Bone marrow aspirate smear.
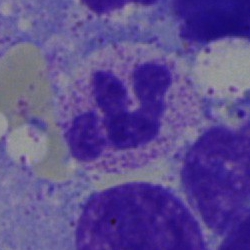 Cell at the center identified as a neutrophil (segmented).